40× objective, oil immersion. Bone marrow aspirate smear.
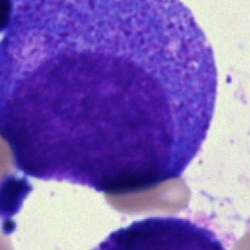
{"cell_type": "promyelocyte", "lineage": "myeloid"}